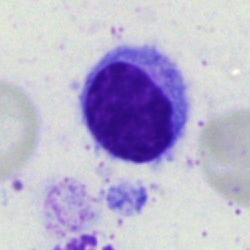 Q: What is the morphological classification of this cell?
A: Lymphocyte.